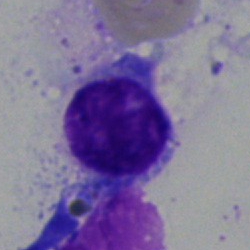
Morphology → lymphocyte.